250×250 px; bone marrow aspirate smear — 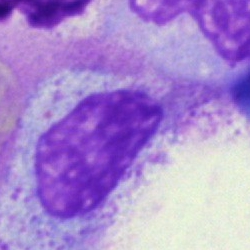
Q: Which cell type is shown here?
A: A myelocyte.